Bone marrow aspirate smear
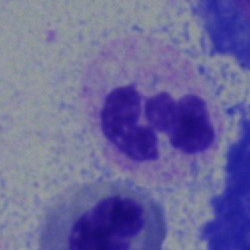Q: Identify the cell.
A: This is a segmented neutrophil.